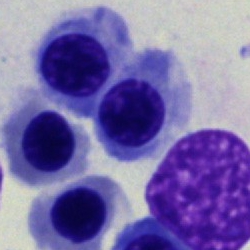Specimen: bone marrow aspirate smear.
Classification: erythroblast.
Lineage: erythroid.